Bone marrow smear; 250 by 250 pixels
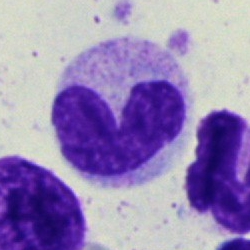 Specimen: bone marrow smear.
Morphological class: band neutrophil.
Lineage: myeloid.